Peripheral blood film · 400×400 px: 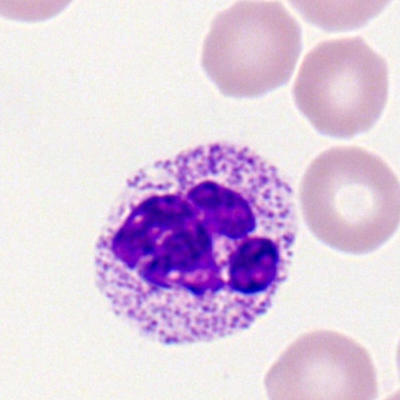The morphological class is neutrophil (segmented).